Bone marrow aspirate smear: 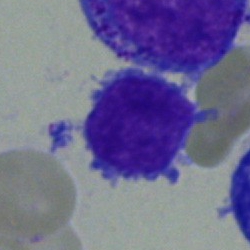

Q: What cell is this?
A: This is a lymphocyte.